Brightfield, 40× oil-immersion objective. Bone marrow smear. Cropped around one cell:
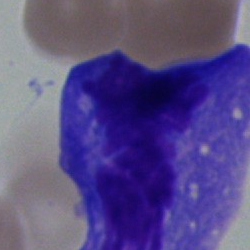
The cell is unidentifiable cell.